Bone marrow smear
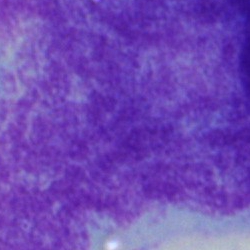Q: What is shown here?
A: This is an artifact.